May-Grünwald-Giemsa stain · 250 by 250 pixels · bone marrow aspirate smear: 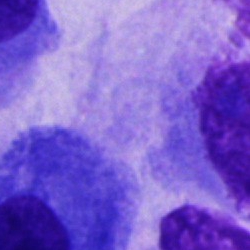
Other cell type.